Bone marrow aspirate smear. Cell of interest centered in the field. May-Grünwald-Giemsa stain:
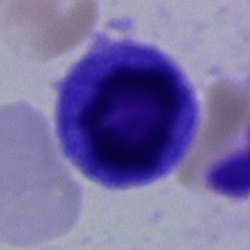

Morphology — unidentifiable cell.